Bone marrow aspirate smear — 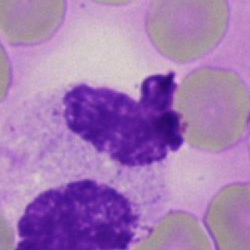 Showing a polymorphonuclear neutrophil.